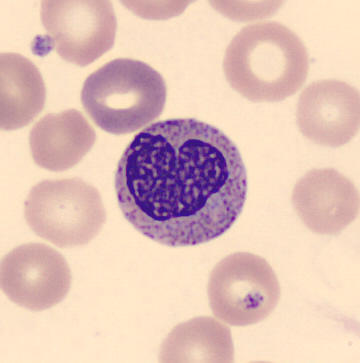Identified as a metamyelocyte.